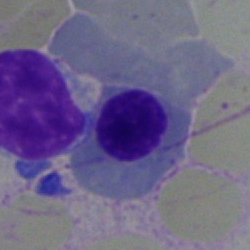
{"cell_type": "nucleated red cell", "lineage": "erythroid"}